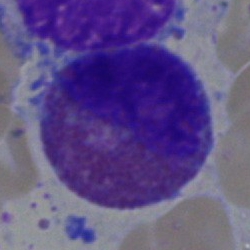 Q: What is the morphological classification of this cell?
A: This is an eosinophil.